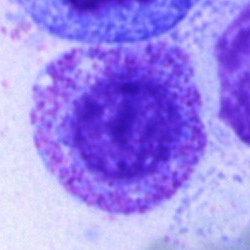{"cell_type": "myelocyte", "lineage": "myeloid"}